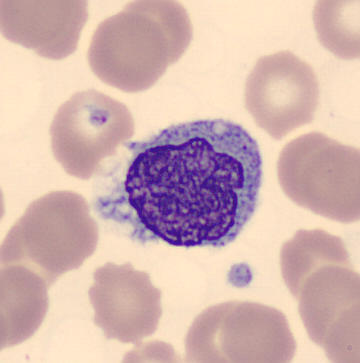Cell type — monocyte.
Preparation: Peripheral blood smear; 360 by 363 pixels.